Bone marrow aspirate smear
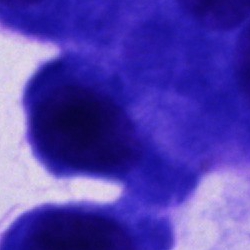

Specimen: bone marrow aspirate smear.
Morphological class: cell not matching the other categories.